Bone marrow aspirate smear; brightfield microscopy, 40× oil immersion.
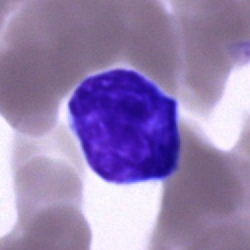

Classification: lymphocyte.